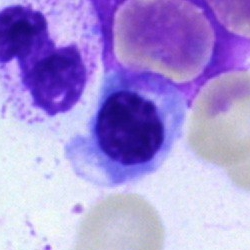{"cell_type": "nucleated red cell"}